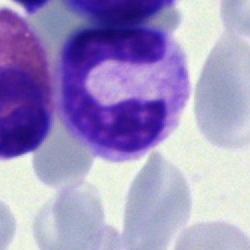

{"cell_type": "polymorphonuclear neutrophil", "lineage": "myeloid"}